Peripheral blood film:
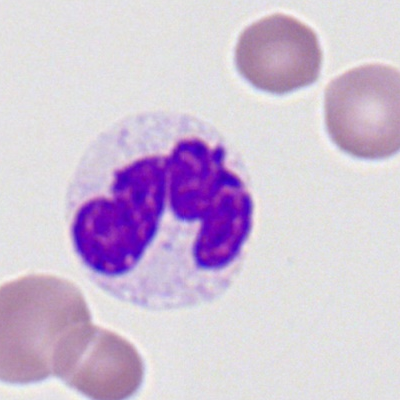
Impression → neutrophil (segmented).